Bone marrow aspirate smear; May-Grünwald-Giemsa/Pappenheim stain
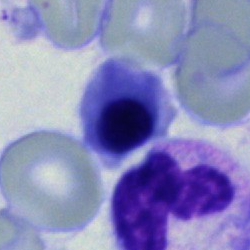 Q: Identify the cell.
A: A nucleated red blood cell.